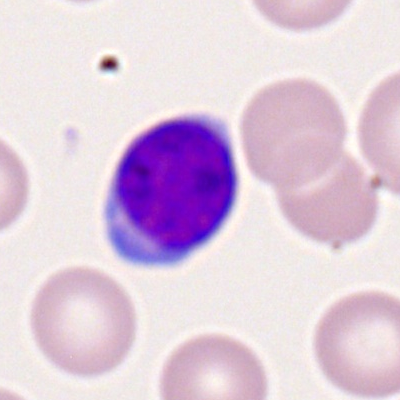

Q: What is shown here?
A: It is a lymphocyte.